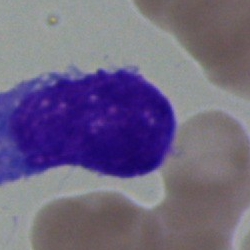

A blast.